Bone marrow aspirate smear
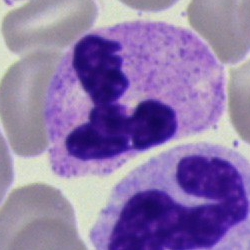
Polymorphonuclear neutrophil.